Bone marrow aspirate smear
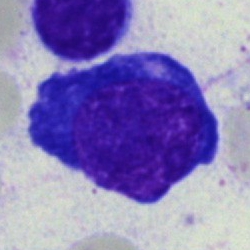

Morphological class — nucleated red cell.